Peripheral blood film: 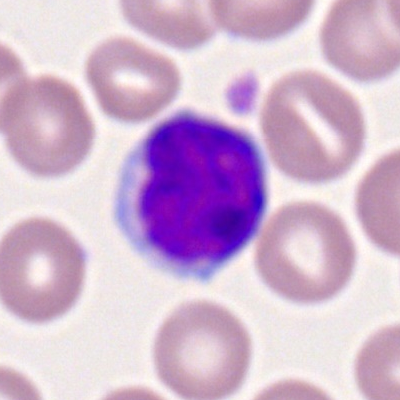
The cell shown is a typical lymphocyte.